Cropped around one cell · peripheral blood film · 100× oil immersion, 14.14 px/µm: 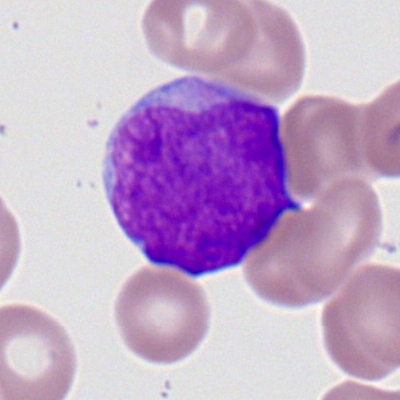
Specimen: peripheral blood smear.
Cell type: myeloid blast.